Bone marrow aspirate smear · cell of interest centered in the field · May-Grünwald-Giemsa stain.
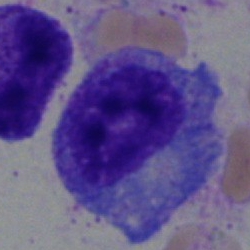

Classification = progranulocyte.